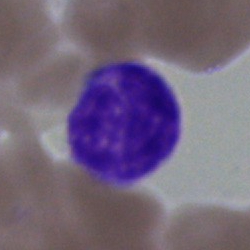 Q: What is shown here?
A: It is an artifact.